May-Grünwald-Giemsa/Pappenheim stain · bone marrow aspirate smear
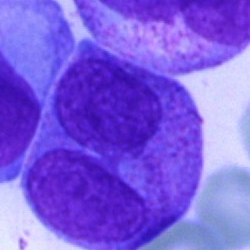

The cell shown is a blast.